Brightfield microscopy, 40× oil immersion. Bone marrow aspirate smear
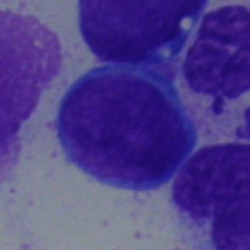

Specimen: bone marrow smear.
Cell type: blast.